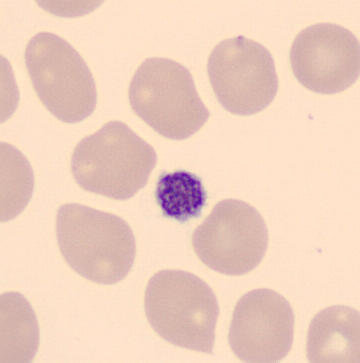A platelet (thrombocyte).